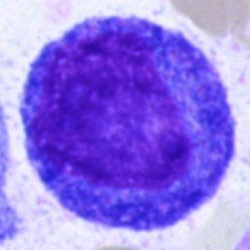
Classification: promyelocyte.